Bone marrow aspirate smear; brightfield, 40× oil-immersion objective; May-Grünwald-Giemsa stain.
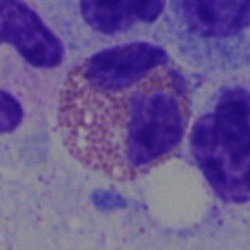 Q: Identify the cell.
A: An eosinophil.